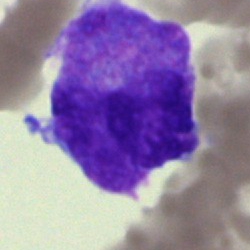Q: What cell is this?
A: It is a blast cell.